Bone marrow smear
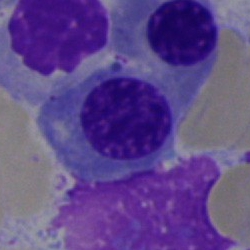The classification is nucleated red cell.